Bone marrow smear:
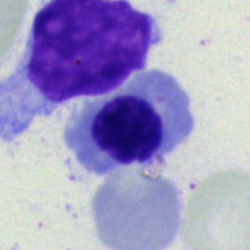

Morphological class = erythroblast.